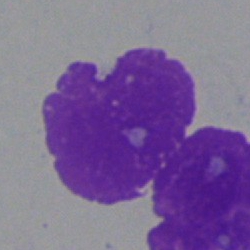Morphology → artefact.